250 by 250 pixels · bone marrow aspirate smear
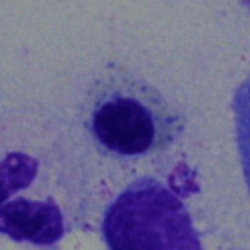Impression → nucleated red blood cell.